Bone marrow aspirate smear.
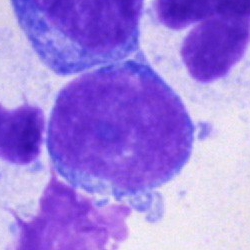 The cell shown is a blast.